Brightfield, 40× oil-immersion objective. Bone marrow aspirate smear. Single-cell crop.
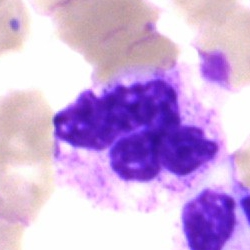 Morphology consistent with a polymorphonuclear neutrophil.